250×250 px. Bone marrow aspirate smear.
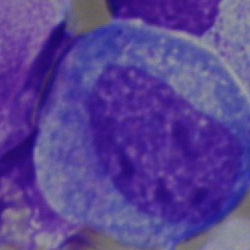
Specimen: bone marrow aspirate smear.
Cell type: progranulocyte.
Lineage: myeloid.